Field centered on one cell · bone marrow aspirate smear.
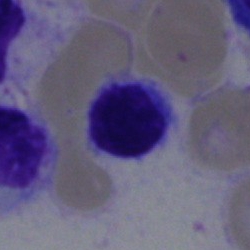

Specimen: bone marrow smear.
Cell type: lymphocyte.
Lineage: lymphoid.